Brightfield, 40× oil-immersion objective. 250×250 px. Bone marrow smear.
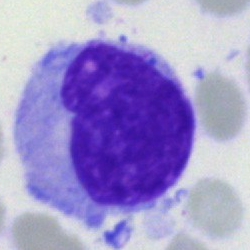Morphological class — monocyte.